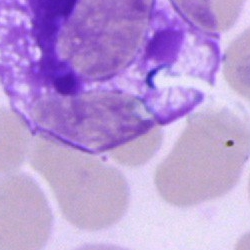Cell: artefact.